Bone marrow smear. 250×250 px
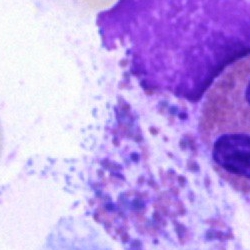
Showing an artefact.